Bone marrow aspirate smear — 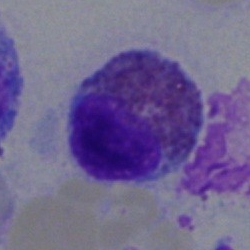 Eosinophilic granulocyte.